Bone marrow smear — 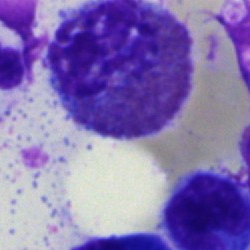 Showing an eosinophil.